Bone marrow aspirate smear. Cropped around one cell: 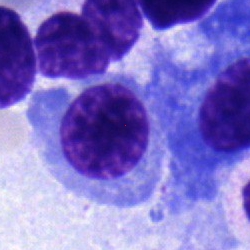
Morphological class — nucleated red cell.